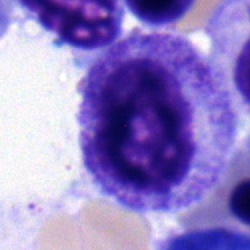Morphology consistent with a myelocyte.